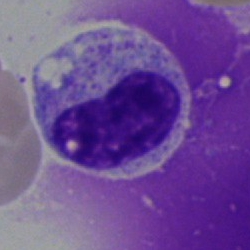

Morphological class = eosinophilic granulocyte.